Image size 400×400 · peripheral blood smear
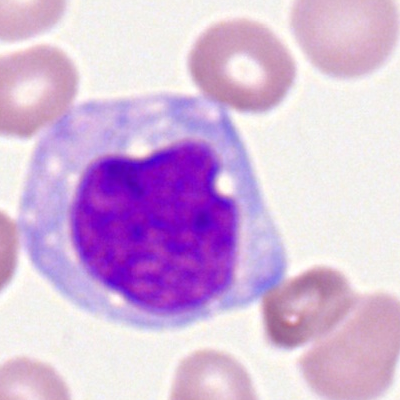 Q: What type of cell is this?
A: This is a monocyte.